Bone marrow smear.
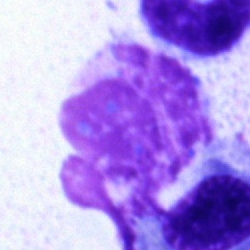Impression → artifact.